Bone marrow aspirate smear — 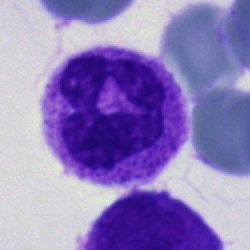
Specimen: bone marrow aspirate smear.
Cell type: neutrophil (segmented).